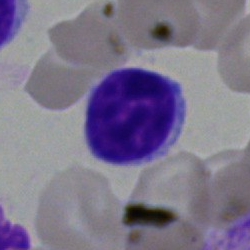
Morphology → lymphocyte.